40× oil immersion; bone marrow smear; cell of interest centered in the field
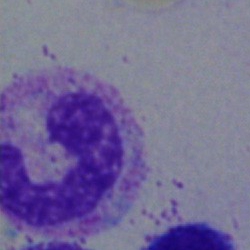

The cell is band-form neutrophil.